Bone marrow smear; single-cell crop: 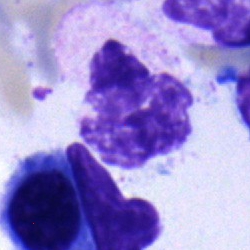
Morphological class = neutrophil (segmented).